May-Grünwald-Giemsa/Pappenheim stain; single-cell crop; bone marrow aspirate smear: 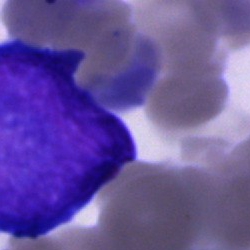

Q: What is shown here?
A: An artifact.